Bone marrow aspirate smear · MGG-stained:
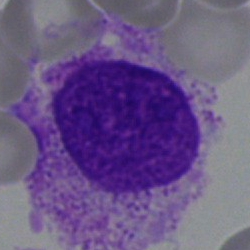 Q: What is shown here?
A: This is an artifact.